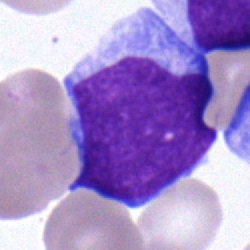 Classification — blast.